Bone marrow aspirate smear:
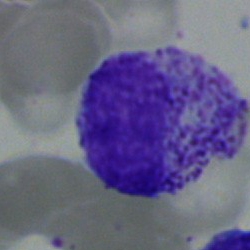
Classification = myelocyte.